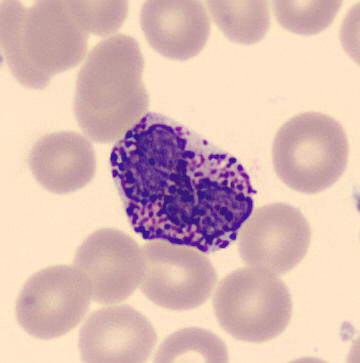
Q: What is this?
A: This is a basophil. Peripheral blood film · single-cell crop.